Bone marrow aspirate smear: 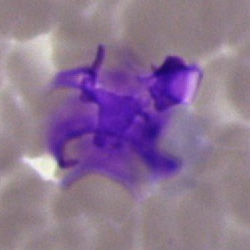
The cell is artifact.